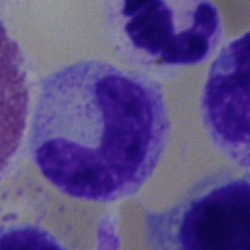 Showing a stab cell.